Bone marrow smear; 40× objective, oil immersion:
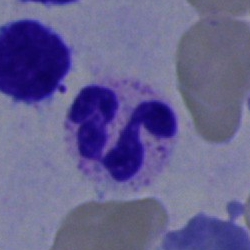Q: What is shown here?
A: Segmented neutrophil.